Bone marrow aspirate smear.
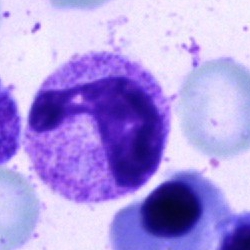A stab cell.